Cell of interest centered in the field; MGG-stained; bone marrow smear
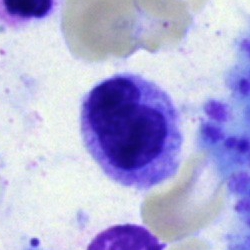

Classification: metamyelocyte.